Bone marrow aspirate smear — 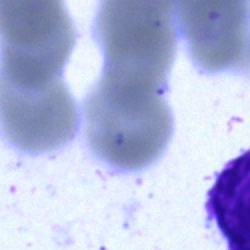

Q: What is shown here?
A: It is an artifact.